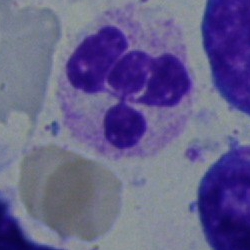
Bone marrow aspirate smear, cell at the center — polymorphonuclear neutrophil.